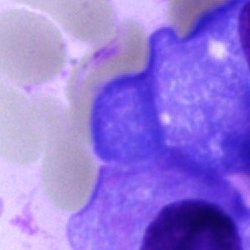

Impression → plasma cell.